Bone marrow smear · single-cell crop: 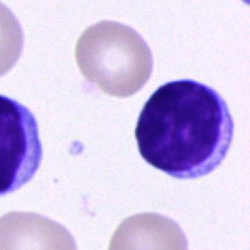
This is a lymphocyte.